Bone marrow smear: 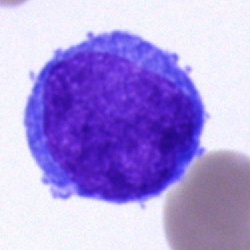Showing a blast cell.